Bone marrow aspirate smear · 40× oil immersion: 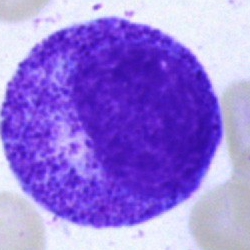{"cell_type": "promyelocyte"}